Bone marrow smear · single-cell crop · May-Grünwald-Giemsa stain: 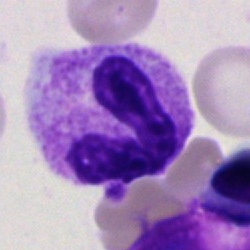Showing a neutrophil (segmented).